Bone marrow aspirate smear: 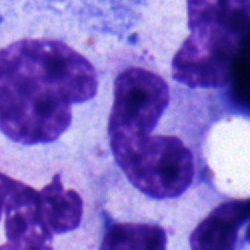Impression — band neutrophil.